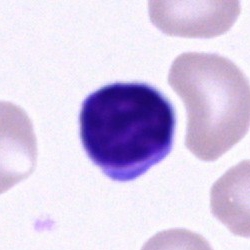 Classification: lymphocyte.